40× oil immersion; 250 by 250 pixels; bone marrow smear.
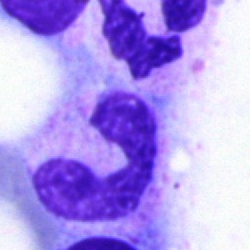 The cell shown is a neutrophil (segmented).